Bone marrow smear. Brightfield microscopy, 40× oil immersion:
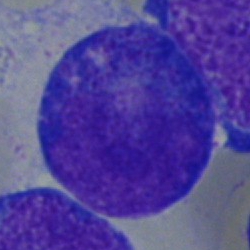
A progranulocyte.